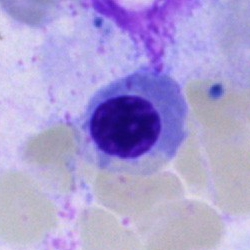Q: What is the morphological classification of this cell?
A: A nucleated red blood cell.